Brightfield, 40× oil-immersion objective; May-Grünwald-Giemsa/Pappenheim stain; bone marrow smear.
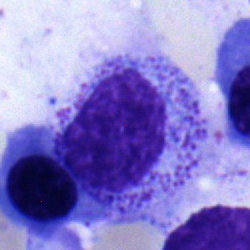

Morphology — myelocyte.